Bone marrow smear. 40× objective, oil immersion
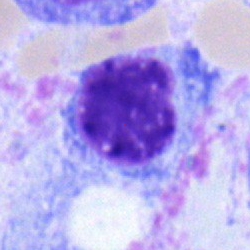Promyelocyte.